Brightfield, 40× oil-immersion objective. Bone marrow aspirate smear. May-Grünwald-Giemsa/Pappenheim stain.
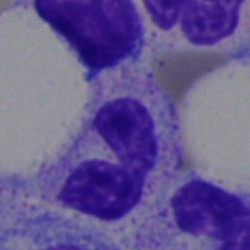

Q: What is shown here?
A: It is a segmented neutrophil.